Bone marrow aspirate smear. 40× objective, oil immersion. Cell of interest centered in the field:
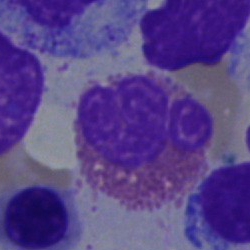 Morphology — eosinophil.